Bone marrow smear.
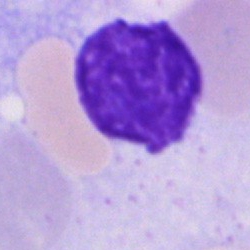Artifact.